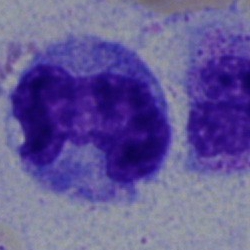

Q: What is shown here?
A: It is a monocyte.